Bone marrow smear
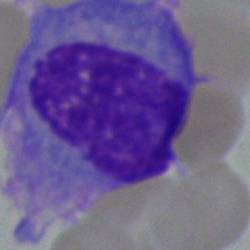

Q: Which cell type is shown here?
A: It is a plasmacyte.